Bone marrow aspirate smear — 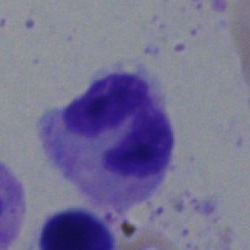This is a neutrophil (segmented).